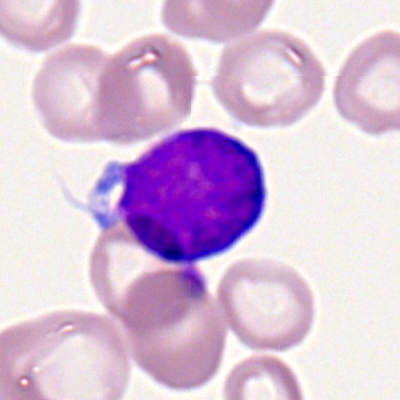 Morphological class = myeloblast.